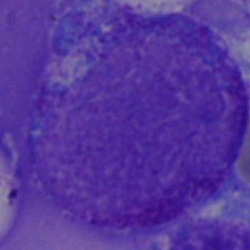

Q: What is the morphological classification of this cell?
A: This is a promyelocyte.